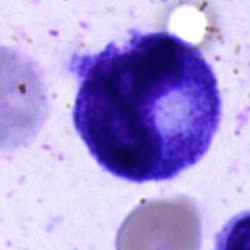 Cell at the center identified as a progranulocyte.